Field centered on one cell; image size 400×400; peripheral blood smear.
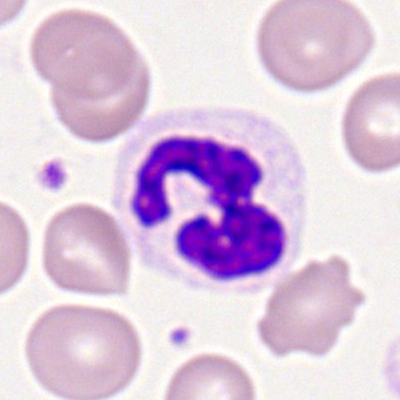
A neutrophil (segmented).